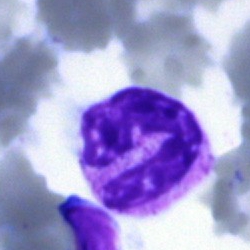 Specimen: bone marrow smear.
Classification: polymorphonuclear neutrophil.